Peripheral blood film.
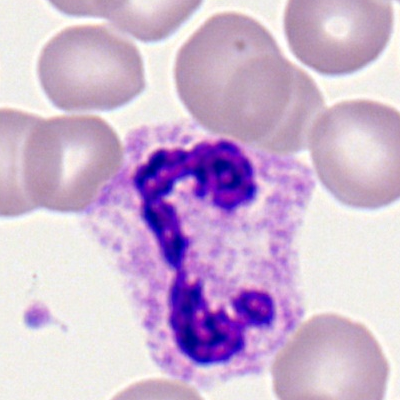Impression → segmented neutrophil.